Bone marrow aspirate smear. 250×250 px
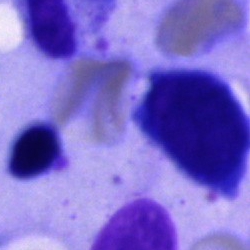This is an artefact.